Bone marrow smear: 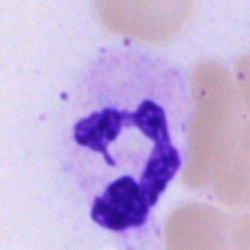Segmented neutrophil.